Bone marrow smear: 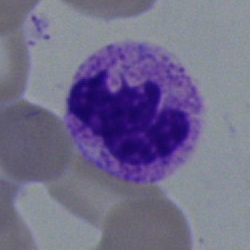

Showing a segmented neutrophil.